Bone marrow smear — 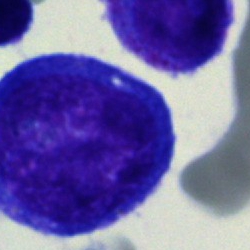
Specimen: bone marrow smear.
Cell type: blast.